Bone marrow aspirate smear.
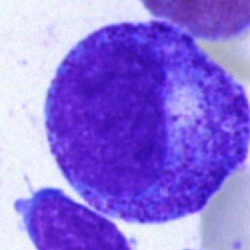 This is a progranulocyte.